Bone marrow aspirate smear; May-Grünwald-Giemsa/Pappenheim stain; 250×250:
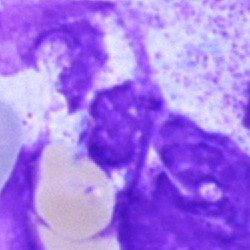
Q: What is shown here?
A: This is an artefact.